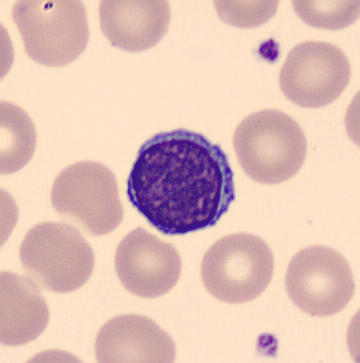
{"cell_type": "lymphocyte"}